Bone marrow smear. 40× objective, oil immersion:
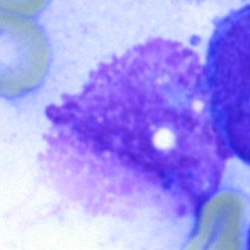 Morphology consistent with an artefact.